Bone marrow smear:
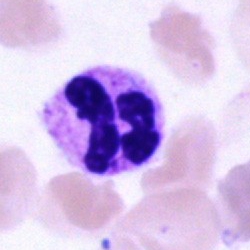Cell: polymorphonuclear neutrophil.